Peripheral blood smear.
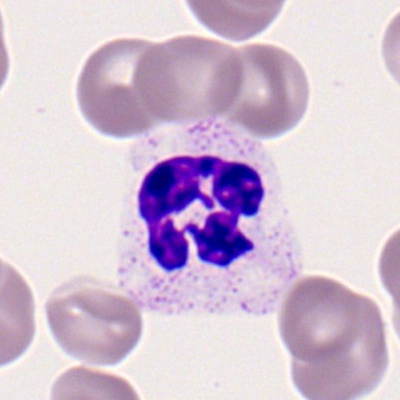 {"cell_type": "polymorphonuclear neutrophil"}